Bone marrow aspirate smear; MGG-stained; 40× oil immersion:
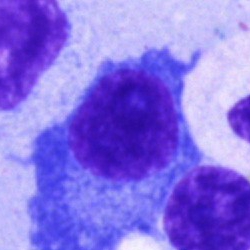

Showing a plasmacyte.